Bone marrow smear · cell of interest centered in the field — 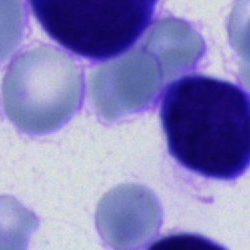Cell type = unidentifiable cell.